Bone marrow aspirate smear. Image size 250×250: 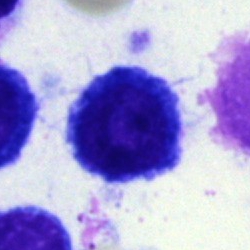The cell type is unidentifiable cell.